Bone marrow aspirate smear.
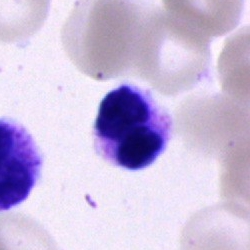 Showing a neutrophil (segmented).